Bone marrow smear — 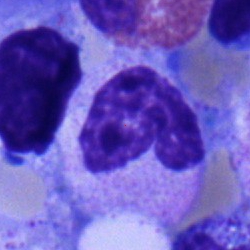 Morphological class: band-form neutrophil.